250×250; single-cell crop; bone marrow smear
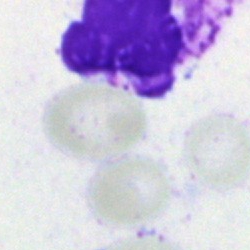Q: What is shown here?
A: An artifact.